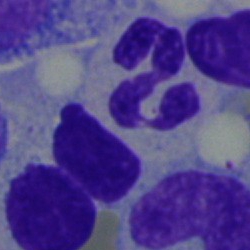 Specimen: bone marrow smear.
Morphological class: polymorphonuclear neutrophil.
Lineage: myeloid.